Bone marrow aspirate smear.
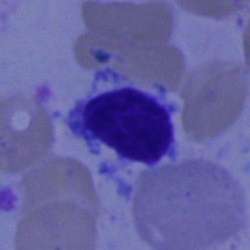

Cell — lymphocyte.